Bone marrow smear: 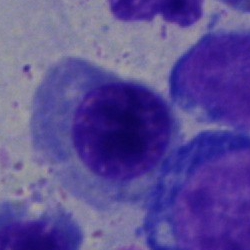Showing an erythroblast.